Bone marrow smear
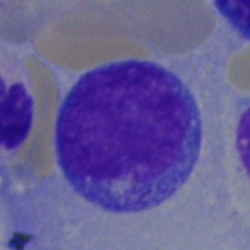Showing a blast cell.